Peripheral blood film; image size 400×400
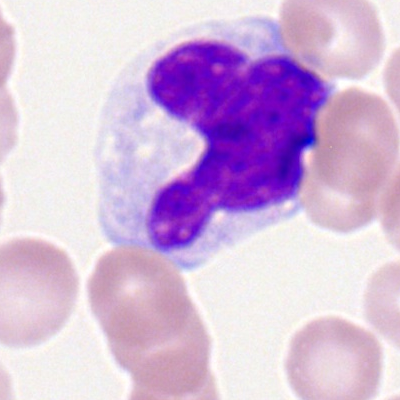

Morphology — monocyte.